Peripheral blood film. Cell of interest centered in the field
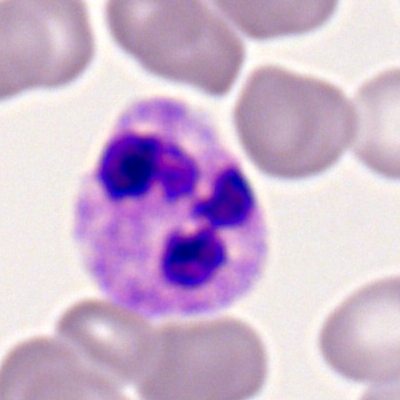 Showing a neutrophil (segmented).